Bone marrow aspirate smear; single-cell crop; Pappenheim-stained.
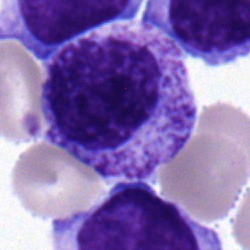
Q: Identify the cell.
A: A myelocyte.